Bone marrow smear · single-cell crop.
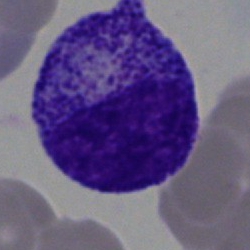 Q: What cell is this?
A: Progranulocyte.